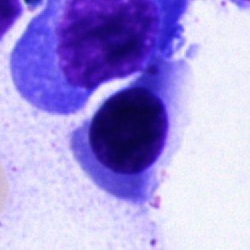

Morphology → erythroblast.